Bone marrow aspirate smear.
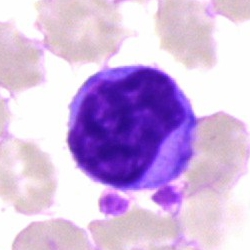

{"cell_type": "lymphocyte", "lineage": "lymphoid"}